Image size 400×400; peripheral blood smear — 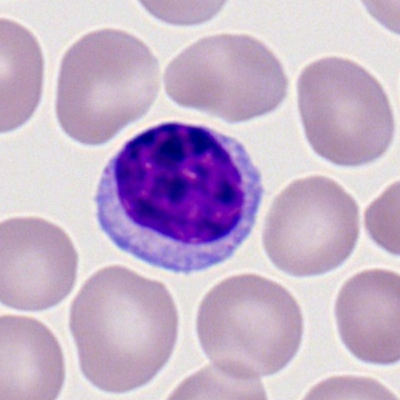
The cell shown is a typical lymphocyte.